Bone marrow smear.
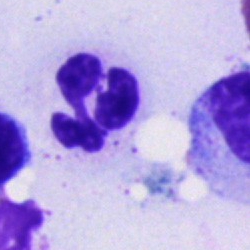
A segmented neutrophil.